Brightfield microscopy, 40× oil immersion; bone marrow aspirate smear; cropped around one cell — 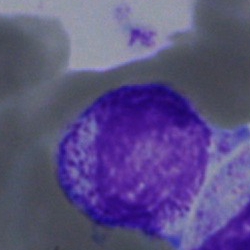Q: What cell is this?
A: It is a myelocyte.